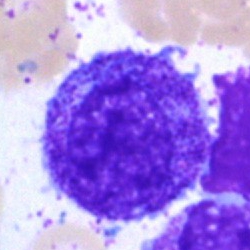

Impression → myelocyte.